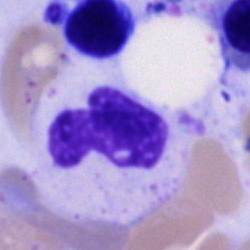
Q: What cell is this?
A: Segmented neutrophil.